Bone marrow smear — 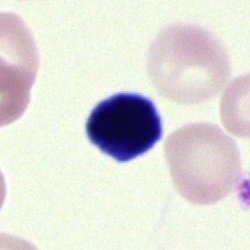 Cell at the center identified as an artefact.